Bone marrow smear; May-Grünwald-Giemsa stain: 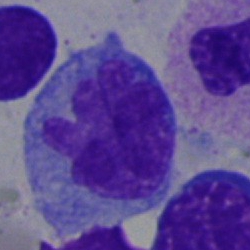

Morphology consistent with a monocyte.